Image size 250×250 · bone marrow aspirate smear · cell of interest centered in the field
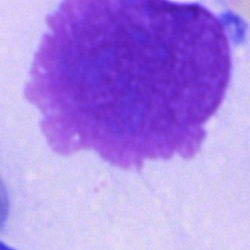{"cell_type": "artefact"}